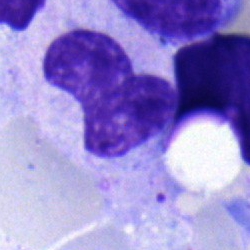
Single-cell crop from a bone marrow smear: band neutrophil.